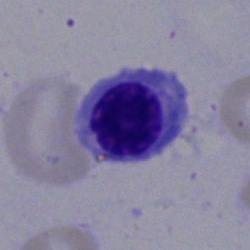

Normoblast.